Bone marrow smear; field centered on one cell; image size 250×250 — 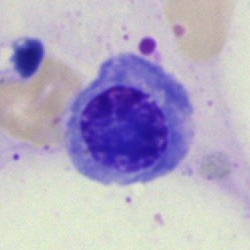 Normoblast.